Peripheral blood film
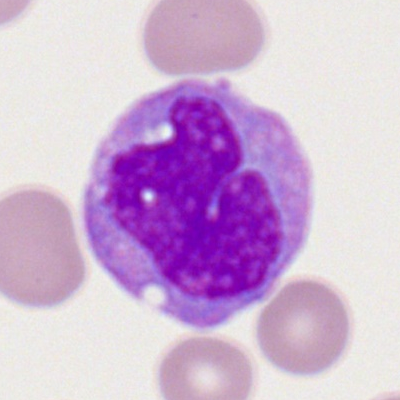

The cell is monocyte.